Bone marrow aspirate smear.
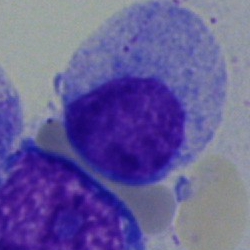
Impression — myelocyte.